Bone marrow aspirate smear.
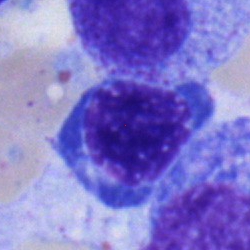
Classification = erythroblast.